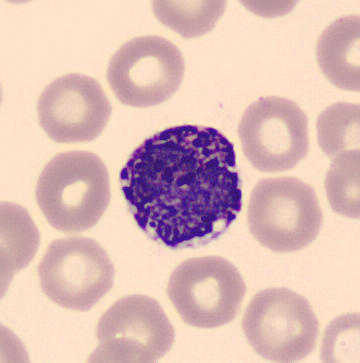

Acquisition: Peripheral blood film. 360 by 363 pixels.
Cell = basophilic granulocyte.